Bone marrow aspirate smear. 40× oil immersion.
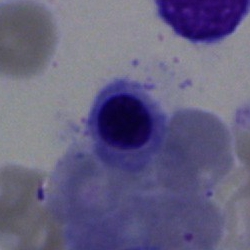Cell type = nucleated red blood cell.